Bone marrow aspirate smear
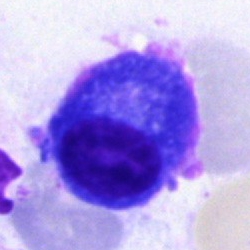
Specimen: bone marrow aspirate smear.
Morphological class: plasmacyte.